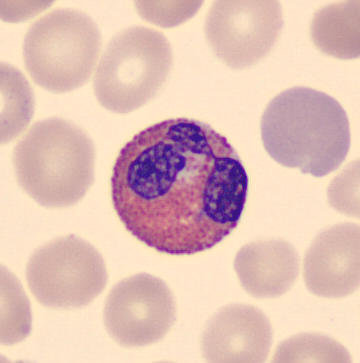

An eosinophilic granulocyte.
Acquisition: Peripheral blood film.